Bone marrow aspirate smear; 40× objective, oil immersion
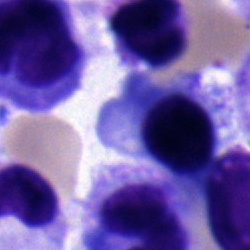Morphology consistent with a plasma cell.